Peripheral blood smear · 400×400 px: 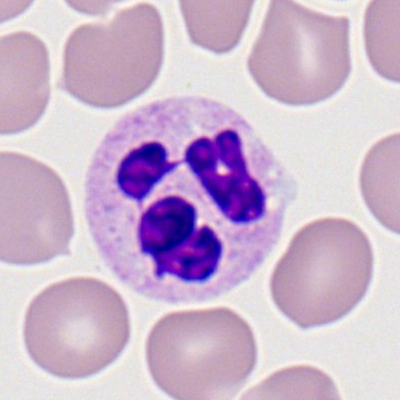 Classification: segmented neutrophil.